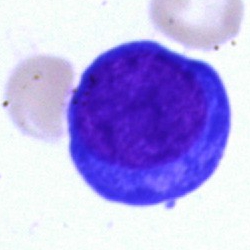

Classification: proerythroblast.